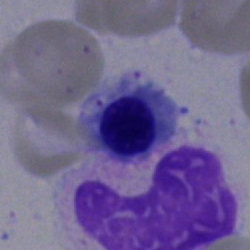Showing an erythroblast.